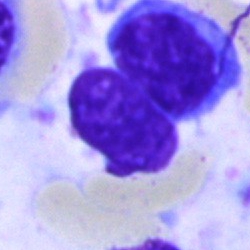Classification — artifact.